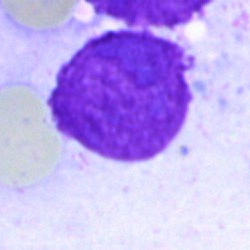Cell = artifact.